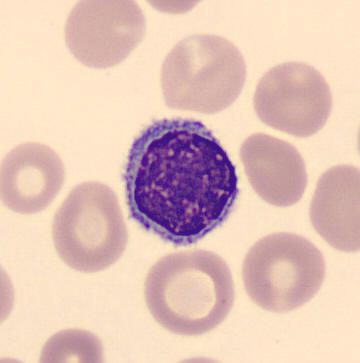

Peripheral blood film.

The cell shown is a lymphocyte.